Peripheral blood smear
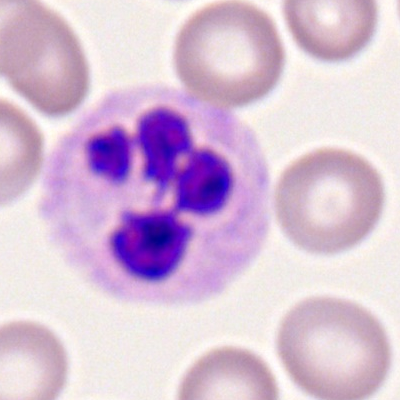
This is a neutrophil (segmented).